May-Grünwald-Giemsa stain. Field centered on one cell. Bone marrow smear: 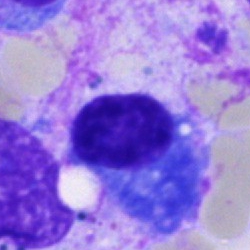

Q: Identify the cell.
A: This is a plasmacyte.